Bone marrow aspirate smear: 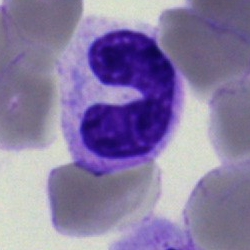A band-form neutrophil.